Bone marrow aspirate smear:
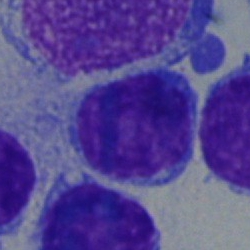The classification is lymphocyte.